Single-cell crop · bone marrow smear.
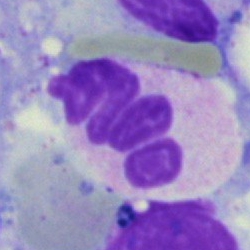

{"cell_type": "polymorphonuclear neutrophil"}